Peripheral blood smear. Cell of interest centered in the field. 400 by 400 pixels.
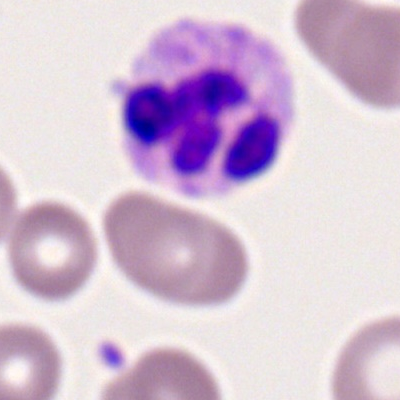

Cell = segmented neutrophil.